Bone marrow aspirate smear
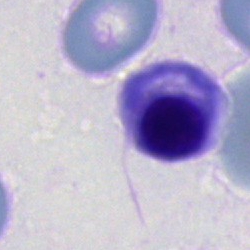
The cell type is normoblast.